Bone marrow smear: 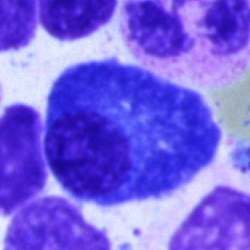

A plasmacyte.